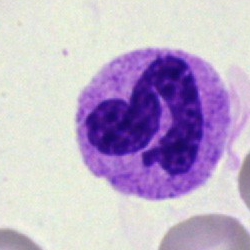
The classification is segmented neutrophil.